Field centered on one cell. Bone marrow aspirate smear:
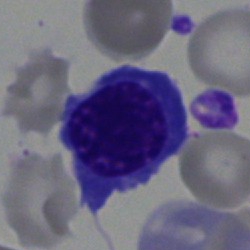The cell is erythroblast.